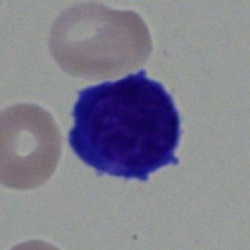

Classification = lymphocyte.